Bone marrow smear
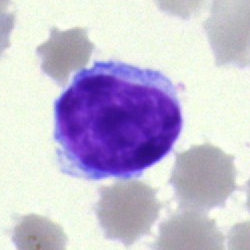
Morphology — lymphocyte.